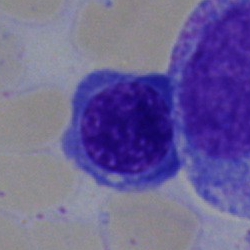
Specimen: bone marrow smear.
Classification: nucleated red blood cell.